Cell of interest centered in the field. Bone marrow smear: 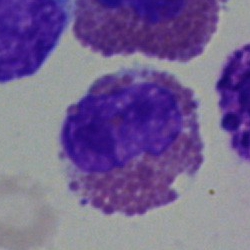

Q: What is the morphological classification of this cell?
A: Eosinophil.